Bone marrow smear. 250 by 250 pixels. Brightfield microscopy, 40× oil immersion:
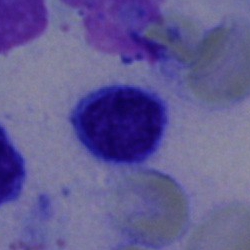Cell at the center identified as a lymphocyte.